Bone marrow aspirate smear · 250×250 px — 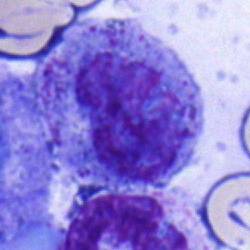The morphological class is promyelocyte.